250×250 px · bone marrow aspirate smear — 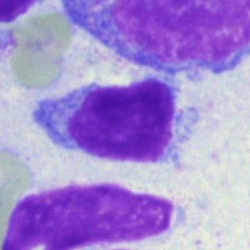

Impression — lymphocyte.